Bone marrow smear · cell of interest centered in the field · 250×250 px — 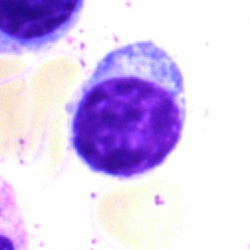
The cell is lymphocyte.